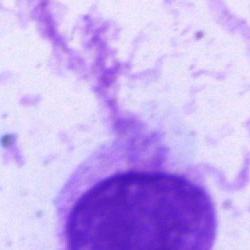

{"cell_type": "artifact"}